Bone marrow aspirate smear — 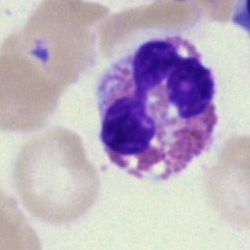

An eosinophil.